40× objective, oil immersion · bone marrow smear — 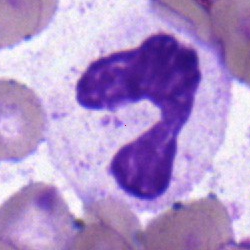

A polymorphonuclear neutrophil.